Field centered on one cell. Bone marrow aspirate smear. 40× oil immersion
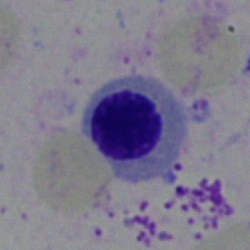 Specimen: bone marrow smear.
Cell type: erythroblast.